Bone marrow smear
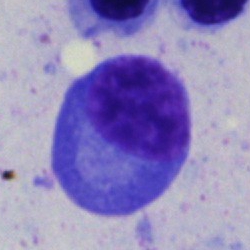The cell is plasma cell.